Bone marrow smear: 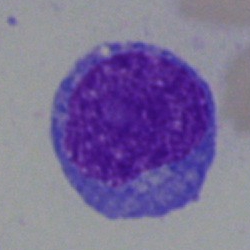 The cell is blast.